Bone marrow smear. Cropped around one cell. 40× objective, oil immersion — 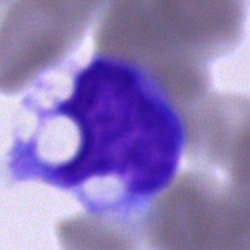 Specimen: bone marrow aspirate smear.
Cell type: unidentifiable cell.